Bone marrow smear — 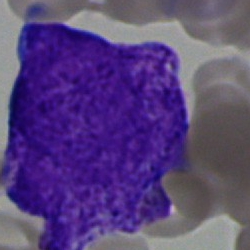Impression → blast.